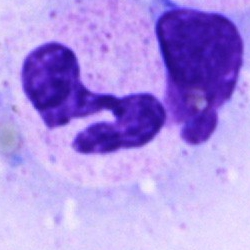

Q: What type of cell is this?
A: Polymorphonuclear neutrophil.